Peripheral blood smear — 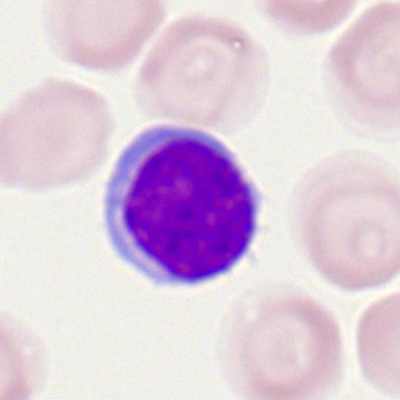
Classification: lymphocyte.